Bone marrow aspirate smear. Cell of interest centered in the field — 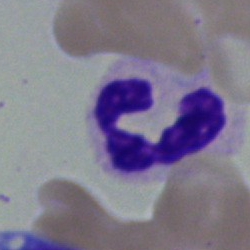 The cell is neutrophil (segmented).